Bone marrow smear. MGG-stained. Cell of interest centered in the field: 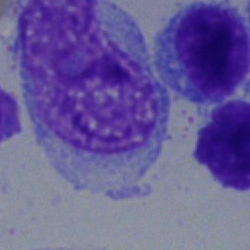Morphology consistent with an artefact.